Bone marrow smear
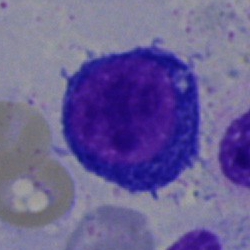Pronormoblast.